Image size 400×400. Peripheral blood film — 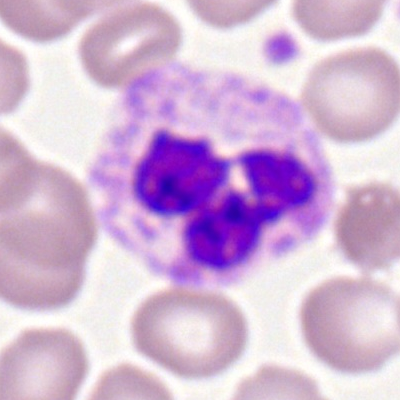Cell — neutrophil (segmented).